Bone marrow smear: 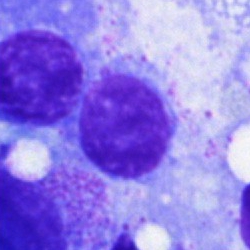 Classification: lymphocyte.